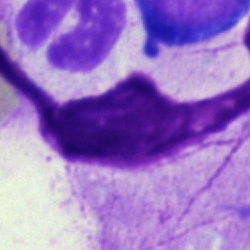

Single-cell crop from a bone marrow smear: artifact.